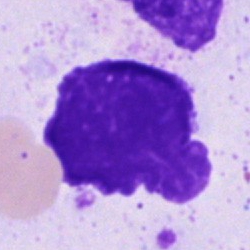Impression — artifact.